Image size 250×250 · bone marrow aspirate smear.
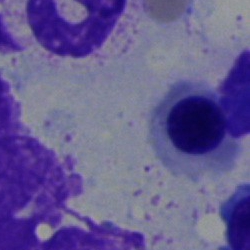

Q: What is shown here?
A: This is an erythroblast.